Bone marrow smear. Single-cell crop
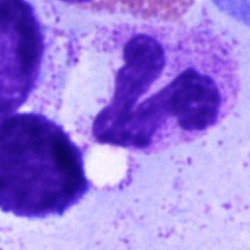
Cell: segmented neutrophil.